Bone marrow smear: 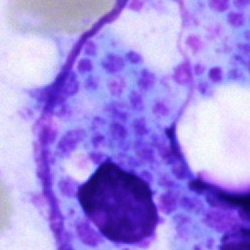 An artifact.